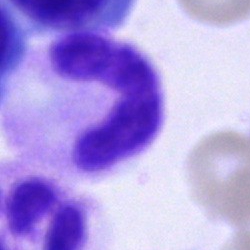 Impression — band-form neutrophil.